Bone marrow aspirate smear; cropped around one cell; 40× objective, oil immersion.
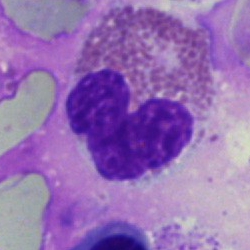 {"cell_type": "basophil"}